Bone marrow aspirate smear — 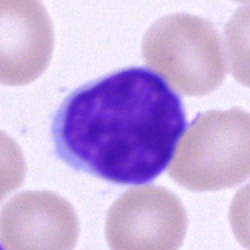A lymphocyte.